40× oil immersion · bone marrow smear: 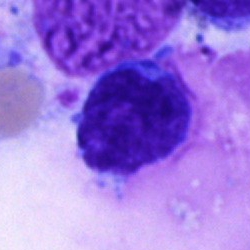
Classification = blast.